Peripheral blood smear.
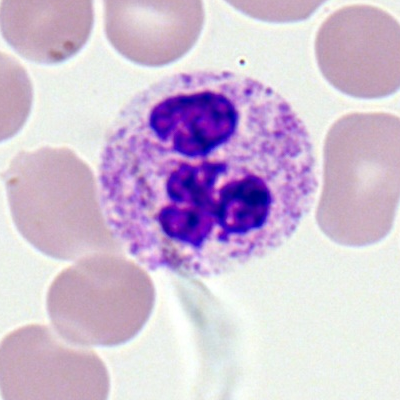The cell shown is a neutrophil (segmented).